Peripheral blood film
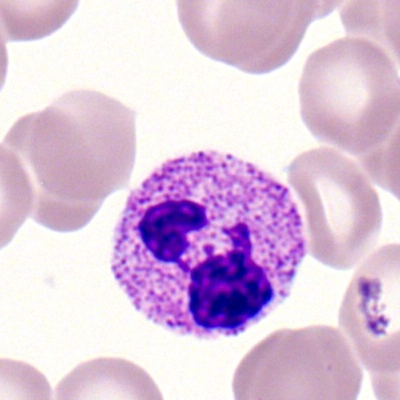
Q: Identify the cell.
A: A segmented neutrophil.